Bone marrow aspirate smear. Image size 250×250
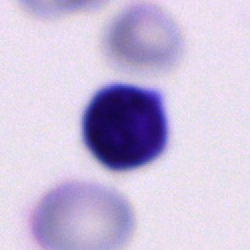 An unidentifiable cell.